Bone marrow smear:
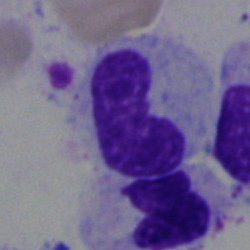
Q: What is shown here?
A: It is a band-form neutrophil.